Bone marrow smear:
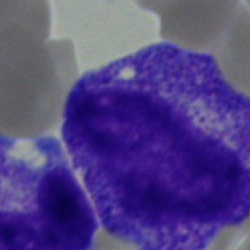Specimen: bone marrow aspirate smear.
Cell: promyelocyte.
Lineage: myeloid.